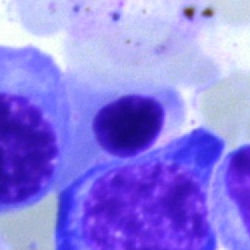 An erythroblast.